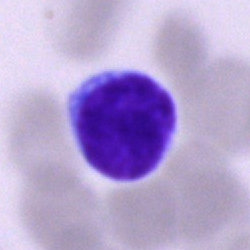

Cell — lymphocyte.